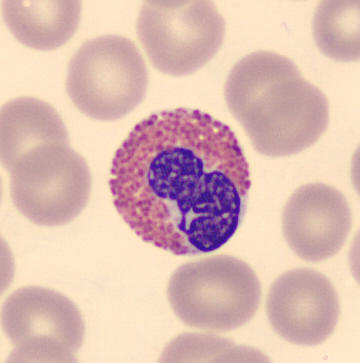Peripheral blood film.
Morphological class: eosinophil.